Bone marrow smear — 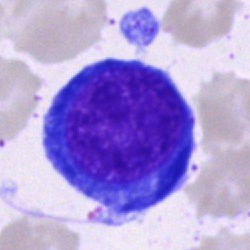

Cell type = nucleated red cell.